Bone marrow smear: 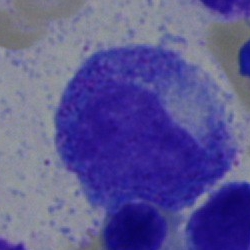Specimen: bone marrow aspirate smear.
Cell: myelocyte.
Lineage: myeloid.